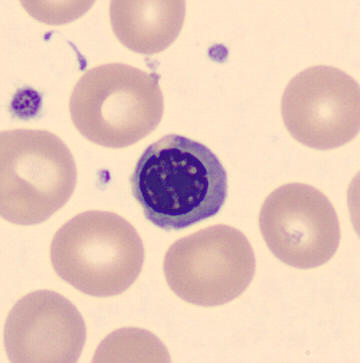
Image: May-Grünwald-Giemsa-stained · 360×363 · peripheral blood smear.
The classification is nucleated red cell.